Bone marrow smear
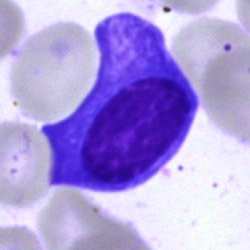The cell shown is a plasmacyte.